Bone marrow smear
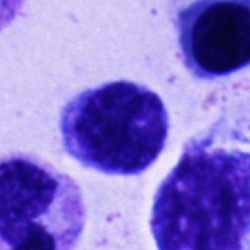 Specimen: bone marrow smear.
Classification: lymphocyte.